Bone marrow aspirate smear.
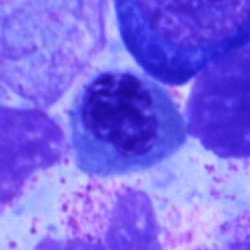

Classification: nucleated red blood cell.